Bone marrow aspirate smear:
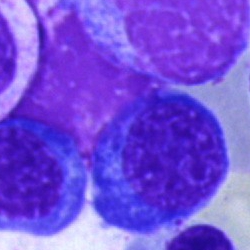The morphological class is nucleated red cell.